Cropped around one cell · bone marrow smear · MGG-stained: 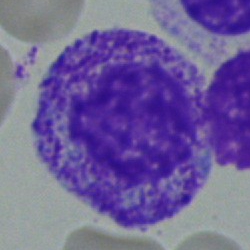Impression — myelocyte.